Bone marrow aspirate smear.
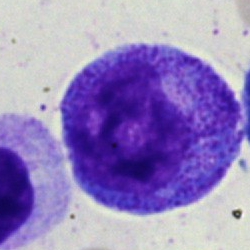 Classification: promyelocyte.